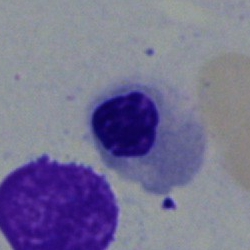

This is a nucleated red cell.